Bone marrow aspirate smear — 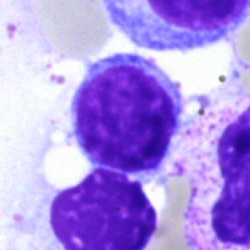Morphology consistent with a lymphocyte.